Peripheral blood smear. Image size 360×363:
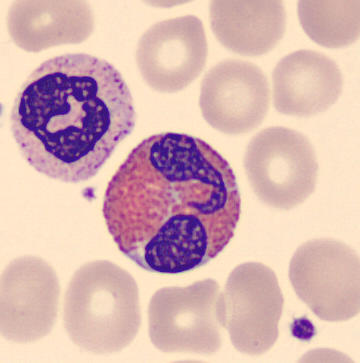

Morphology — eosinophilic granulocyte.